250×250. Bone marrow aspirate smear.
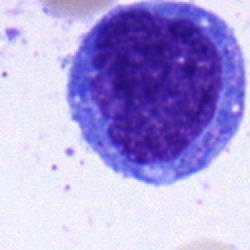 Q: What type of cell is this?
A: A promyelocyte.